250×250. Cropped around one cell. Bone marrow smear:
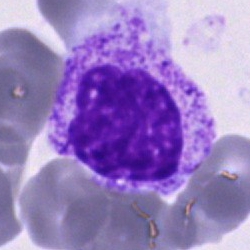 {"cell_type": "myelocyte", "lineage": "myeloid"}